Brightfield, 40× oil-immersion objective; bone marrow aspirate smear:
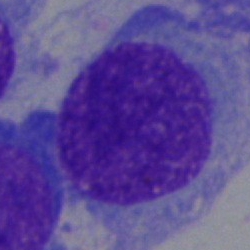Cell — plasmacyte.